Bone marrow aspirate smear: 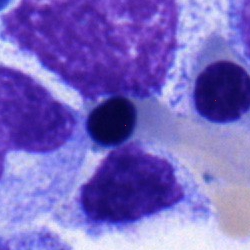Showing a nucleated red cell.